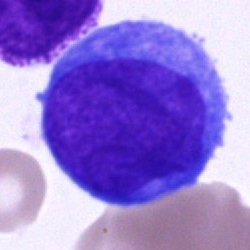
Impression — blast cell.